Cell of interest centered in the field · bone marrow aspirate smear — 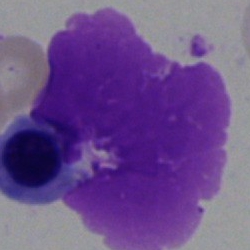
The cell shown is an artifact.